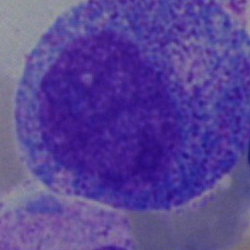Morphology → promyelocyte.